Bone marrow smear.
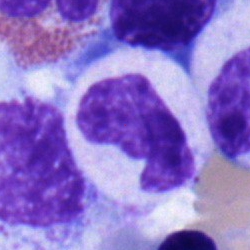
Specimen: bone marrow aspirate smear.
Morphological class: band-form neutrophil.
Lineage: myeloid.